Bone marrow aspirate smear · brightfield, 40× oil-immersion objective — 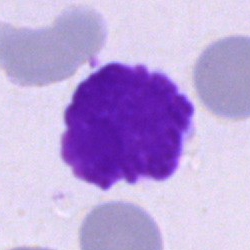{"cell_type": "artifact"}